Bone marrow smear.
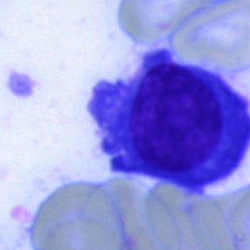Impression — plasmacyte.